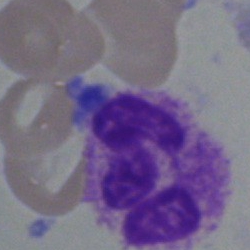
Morphology → polymorphonuclear neutrophil.